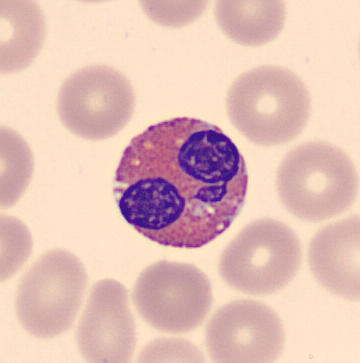This is an eosinophil.